Image size 250×250; Pappenheim-stained; bone marrow smear:
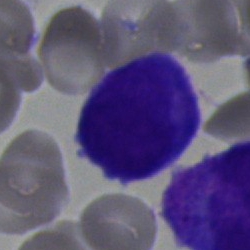

Cell at the center identified as a blast.